Bone marrow smear:
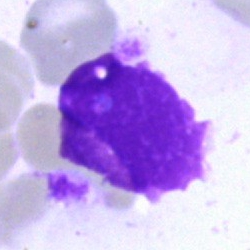 Specimen: bone marrow aspirate smear.
Cell type: artifact.